Bone marrow smear: 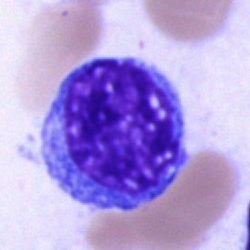

Specimen: bone marrow aspirate smear.
Cell: blast.